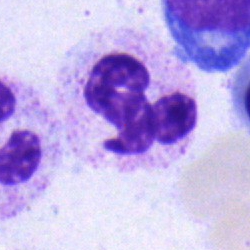Bone marrow aspirate smear, cell at the center — segmented neutrophil.